Peripheral blood film
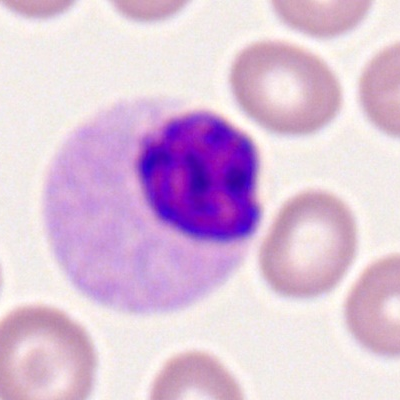 Morphological class: polymorphonuclear neutrophil.